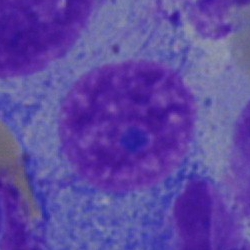

Q: Which cell type is shown here?
A: This is a plasma cell.